Bone marrow aspirate smear. Brightfield microscopy, 40× oil immersion
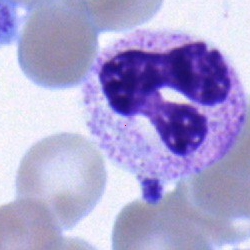Morphology → segmented neutrophil.